250 by 250 pixels. Cell of interest centered in the field. Bone marrow aspirate smear: 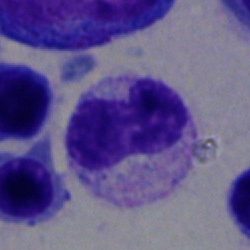Cell at the center identified as a neutrophil (band).